Bone marrow aspirate smear
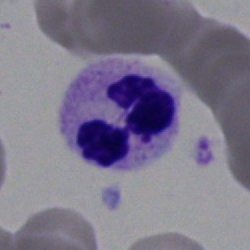
Cell at the center identified as a segmented neutrophil.